Field centered on one cell; bone marrow smear; 40× oil immersion.
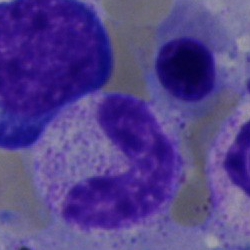
Q: Identify the cell.
A: Stab cell.